Bone marrow aspirate smear · single-cell crop — 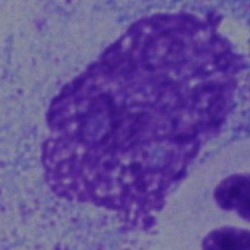

The cell type is artifact.